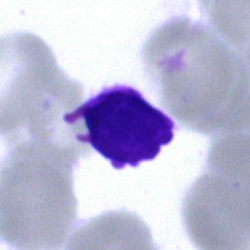 Morphology — artifact.